Brightfield, 40× oil-immersion objective · bone marrow aspirate smear:
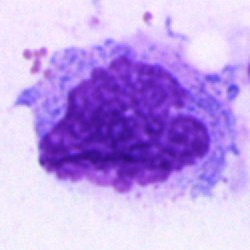 Impression — monocyte.